Bone marrow aspirate smear; brightfield microscopy, 40× oil immersion:
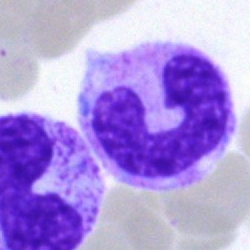

Cell type: neutrophil (band).